250×250 · bone marrow smear · Pappenheim-stained: 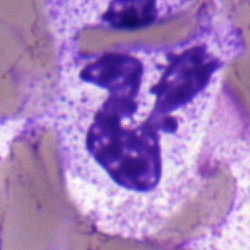
Q: What type of cell is this?
A: Neutrophil (segmented).